Bone marrow aspirate smear: 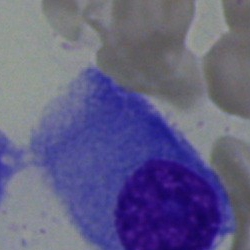This is a plasma cell.